Bone marrow aspirate smear. Field centered on one cell. 250×250.
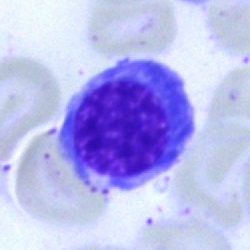
Classification — nucleated red cell.